Bone marrow aspirate smear — 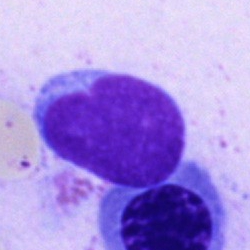

Showing a blast cell.